MGG-stained. Bone marrow smear. Cell of interest centered in the field
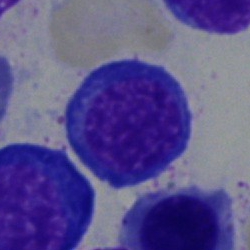
Morphology consistent with a normoblast.